Bone marrow smear:
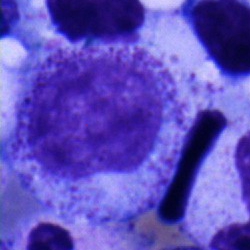Showing a myelocyte.